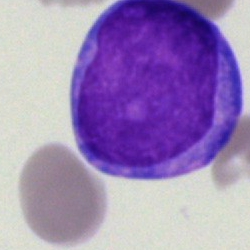

Q: Which cell type is shown here?
A: This is a blast.